250×250. Bone marrow aspirate smear — 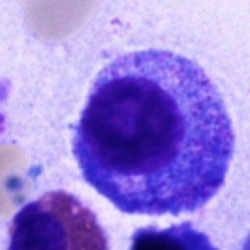

Specimen: bone marrow aspirate smear.
Classification: promyelocyte.
Lineage: myeloid.